Bone marrow smear.
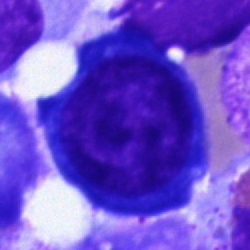 Specimen: bone marrow smear.
Morphological class: proerythroblast.
Lineage: erythroid.